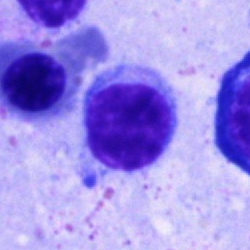 Classification: lymphocyte.